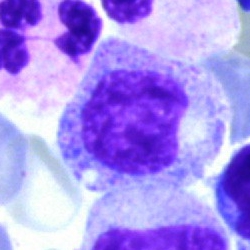

Myelocyte.